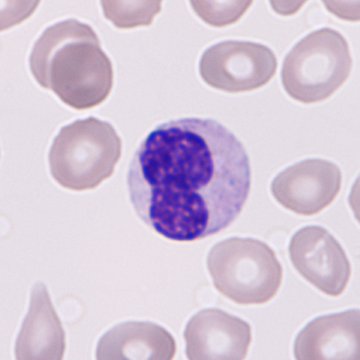 Cell type: granulocyte precursor.
Preparation: Peripheral blood smear.